Bone marrow smear
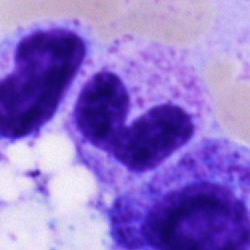Morphology consistent with a stab cell.